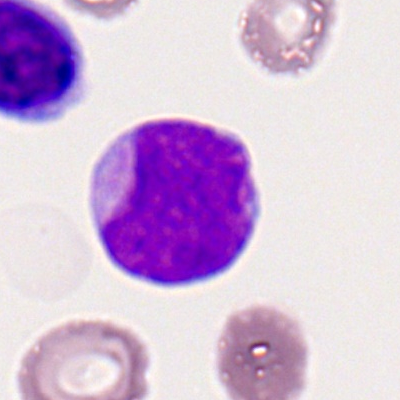 Q: What type of cell is this?
A: This is a myeloblast.